Field centered on one cell; bone marrow aspirate smear — 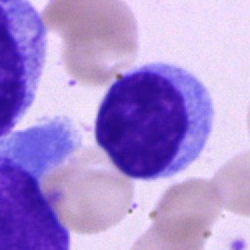
Q: Identify the cell.
A: This is a lymphocyte.